Peripheral blood smear — 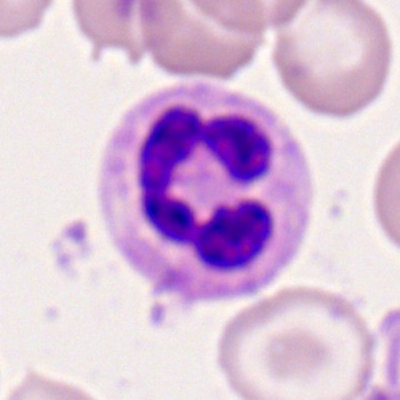

The cell shown is a neutrophil (segmented).